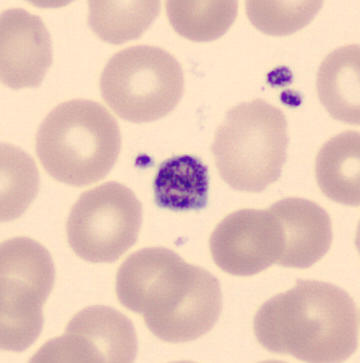
{"cell_type": "platelet"}
Preparation: MGG stain · CellaVision DM96 digital cell image · peripheral blood smear.